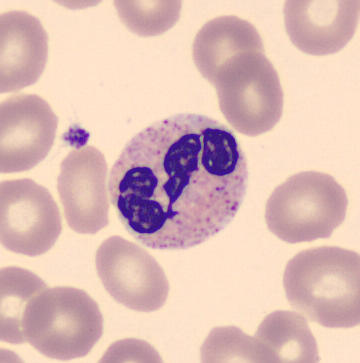

Preparation: Peripheral blood smear.

The cell is neutrophil (segmented).